Bone marrow aspirate smear: 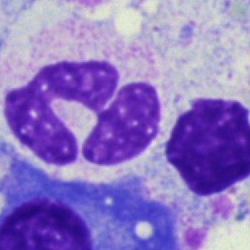 Impression → neutrophil (segmented).